Pappenheim-stained; bone marrow smear.
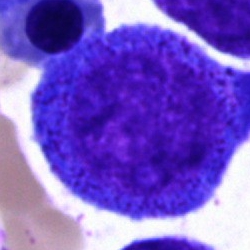

{"cell_type": "promyelocyte"}